Bone marrow smear.
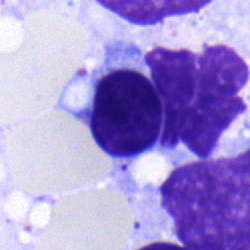
Classification = erythroblast.